Brightfield, 40× oil-immersion objective. Bone marrow aspirate smear:
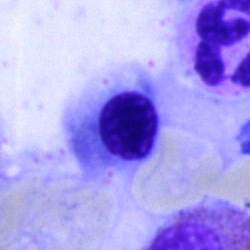 Classification: normoblast.